Bone marrow smear: 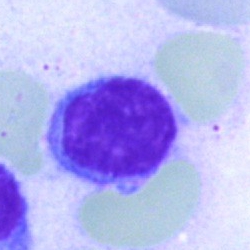Impression — lymphocyte.